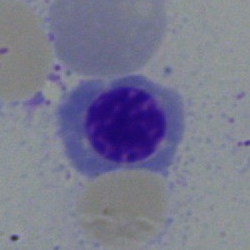Classification: nucleated red blood cell.